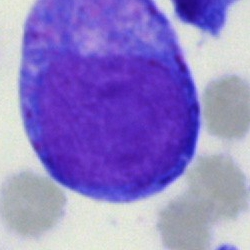

Q: What is shown here?
A: It is a progranulocyte.